Cropped around one cell · bone marrow aspirate smear · brightfield microscopy, 40× oil immersion.
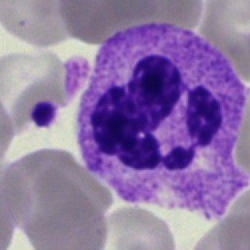

Q: What is shown here?
A: It is a neutrophil (segmented).